250×250; May-Grünwald-Giemsa stain; bone marrow aspirate smear — 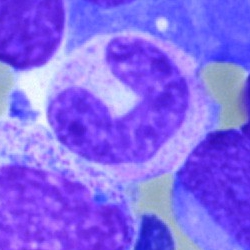

Specimen: bone marrow aspirate smear.
Cell: stab cell.
Lineage: myeloid.